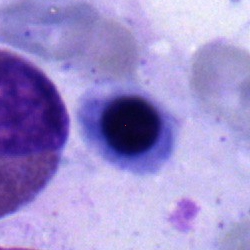

A nucleated red blood cell on a bone marrow smear.